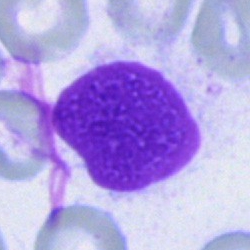

This is an artifact.